Bone marrow aspirate smear:
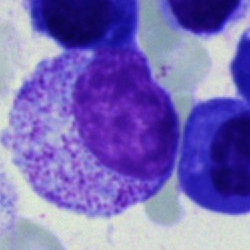This is a progranulocyte.